250 by 250 pixels; cropped around one cell; bone marrow aspirate smear — 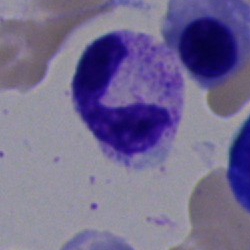
Showing a segmented neutrophil.